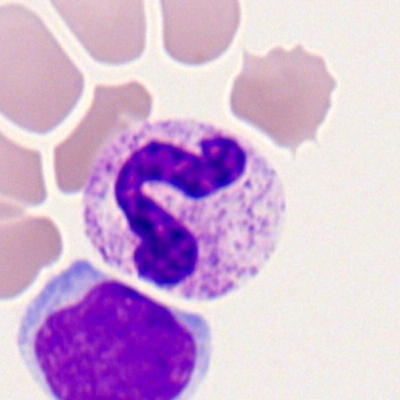

Classification — polymorphonuclear neutrophil.